Brightfield microscopy, 40× oil immersion · bone marrow smear · cropped around one cell: 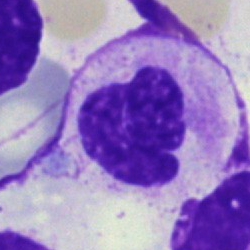Neutrophil (segmented).